Bone marrow smear
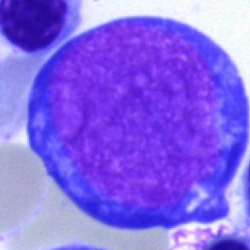
Classification: pronormoblast.